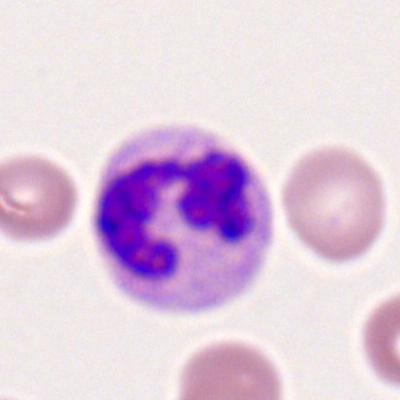
Morphology → polymorphonuclear neutrophil.